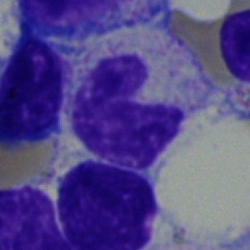 Bone marrow aspirate smear, cell at the center — stab cell.